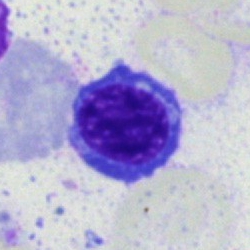

A normoblast on a bone marrow smear.